Bone marrow aspirate smear.
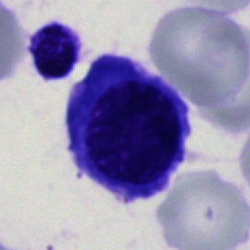 Impression → erythroblast.